Cropped around one cell; bone marrow smear
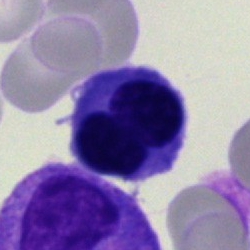Showing a lymphocyte.